Bone marrow aspirate smear:
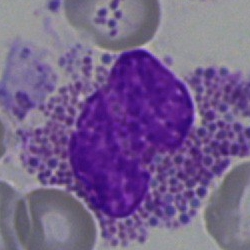 Morphological class: eosinophil.